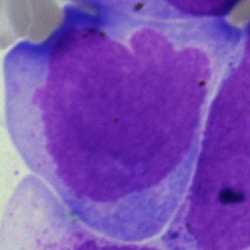 Impression → blast.